Bone marrow aspirate smear: 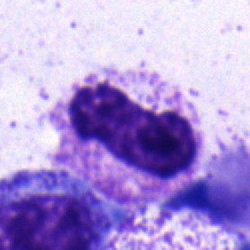

{"cell_type": "metamyelocyte", "lineage": "myeloid"}